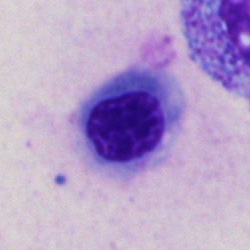

Q: What type of cell is this?
A: An erythroblast.